Bone marrow aspirate smear — 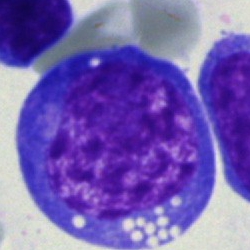
The cell shown is a blast.